Image size 250×250 · bone marrow smear.
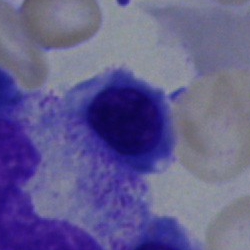

Normoblast.